Romanowsky stain. Peripheral blood smear: 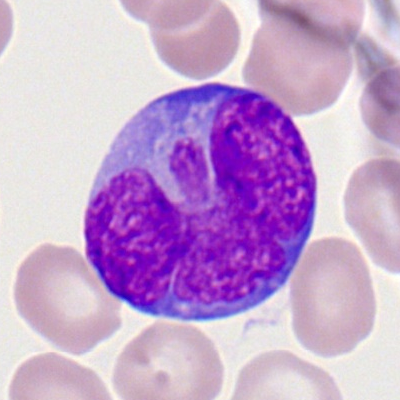A myeloblast.